Bone marrow smear:
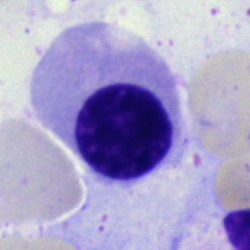
Cell: erythroblast.